Bone marrow aspirate smear:
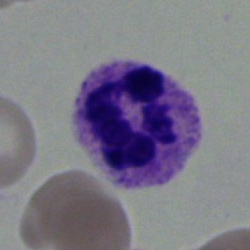
Q: What is shown here?
A: Segmented neutrophil.